250 by 250 pixels. Bone marrow aspirate smear.
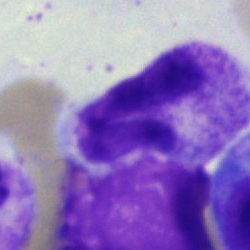This is an artefact.